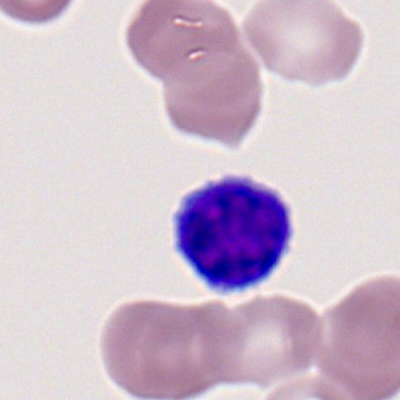The cell shown is a typical lymphocyte.